Bone marrow smear — 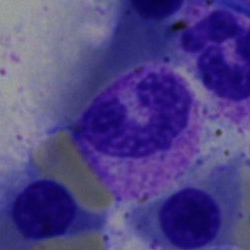

Cell at the center identified as a segmented neutrophil.